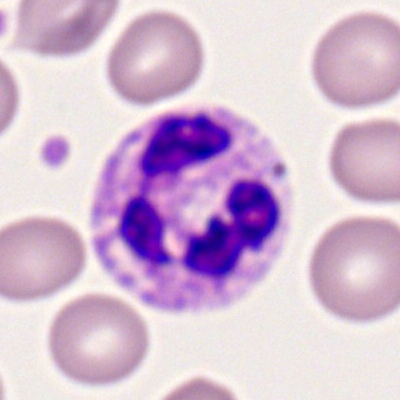
Cell type: neutrophil (segmented).